Bone marrow aspirate smear:
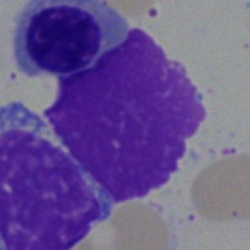The cell shown is an artifact.